Pappenheim-stained; brightfield microscopy, 40× oil immersion; bone marrow aspirate smear — 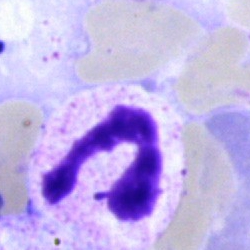Cell type: polymorphonuclear neutrophil.